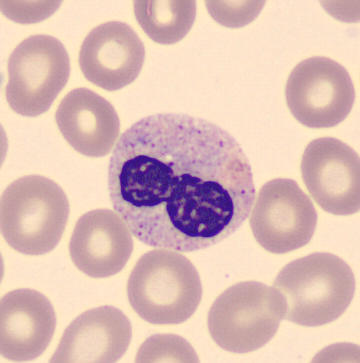

Image: Peripheral blood film · 360×363 px. Morphological class: stab cell.